Cell of interest centered in the field. Bone marrow aspirate smear: 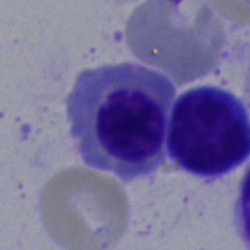 Erythroblast.